Brightfield, 40× oil-immersion objective. Bone marrow aspirate smear — 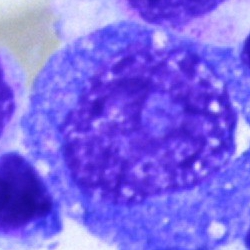
Morphological class: progranulocyte.